Bone marrow aspirate smear
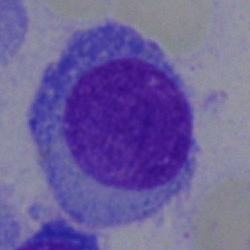

Cell — plasma cell.